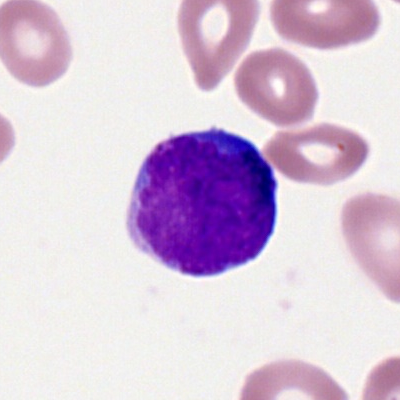 Cell at the center identified as a myeloid blast.